Peripheral blood smear; image size 400×400; Romanowsky-type stain.
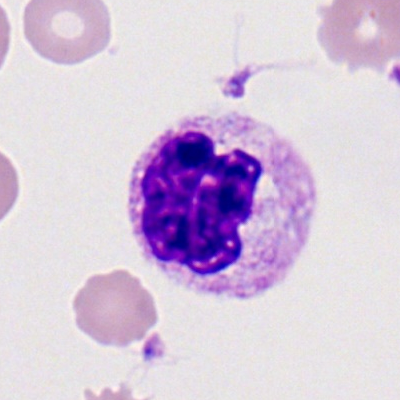 Morphology → polymorphonuclear neutrophil.